Peripheral blood film.
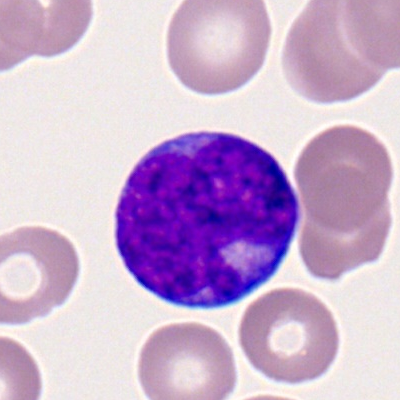
The cell type is myeloblast.